Bone marrow aspirate smear
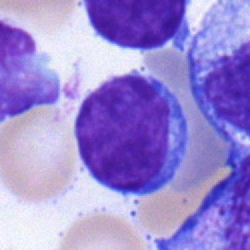

A lymphocyte.